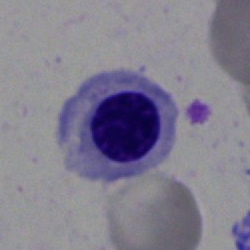 {"cell_type": "nucleated red cell"}